Bone marrow aspirate smear: 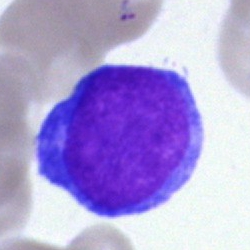 Morphological class = blast cell.